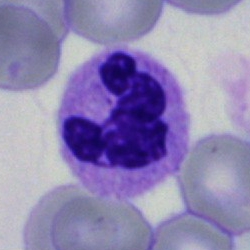

A polymorphonuclear neutrophil on a bone marrow smear.